Bone marrow smear — 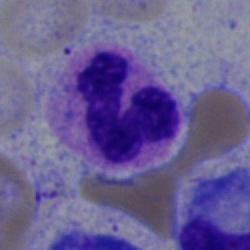
A neutrophil (segmented).